Bone marrow aspirate smear. 250×250. MGG-stained.
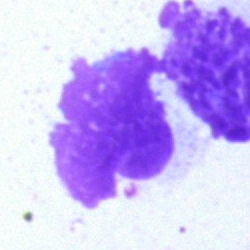

Q: What is shown here?
A: It is an artefact.